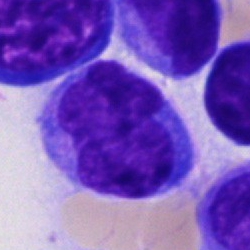Cell type: monocyte.